Bone marrow smear:
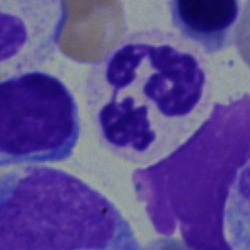

A neutrophil (segmented).